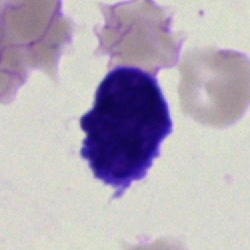

Q: What is shown here?
A: It is a blast.